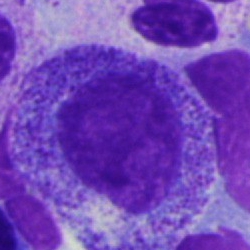 Cell at the center identified as a progranulocyte.